Pappenheim-stained; bone marrow aspirate smear:
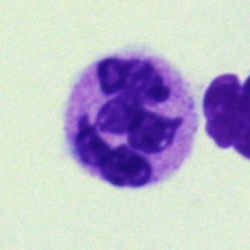The cell is neutrophil (segmented).